Bone marrow smear.
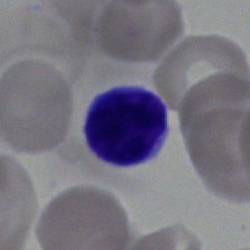

The cell shown is a lymphocyte.